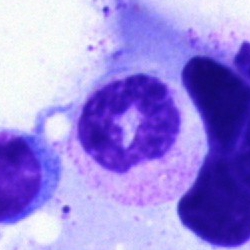 Specimen: bone marrow smear.
Morphological class: segmented neutrophil.
Lineage: myeloid.